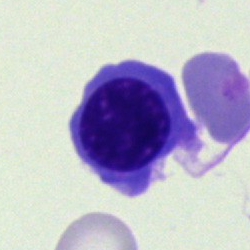Bone marrow smear showing a nucleated red cell.